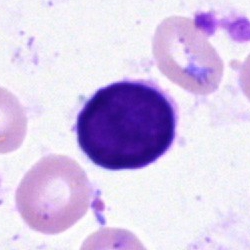
A lymphocyte on a bone marrow smear.